Bone marrow smear
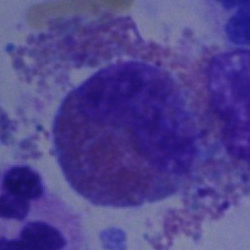 Classification — eosinophil.